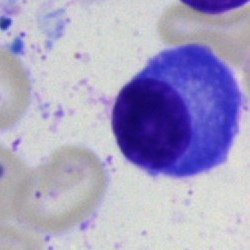
Q: Which cell type is shown here?
A: It is a plasma cell.